Bone marrow smear; cropped around one cell; brightfield, 40× oil-immersion objective:
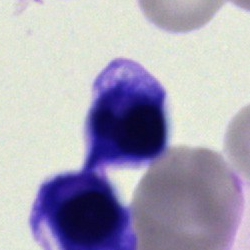Impression → nucleated red cell.